250×250 px. Bone marrow aspirate smear. Brightfield, 40× oil-immersion objective: 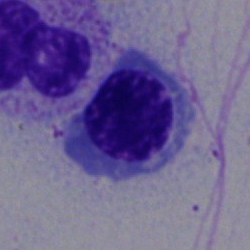

A nucleated red cell.